Peripheral blood film. May-Grünwald-Giemsa-stained. Cropped around one cell:
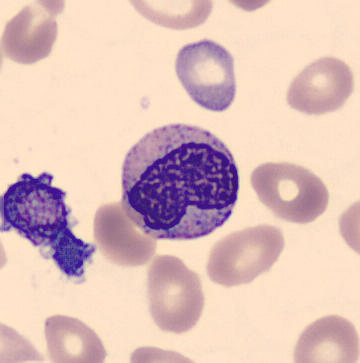
The classification is metamyelocyte.